Bone marrow smear — 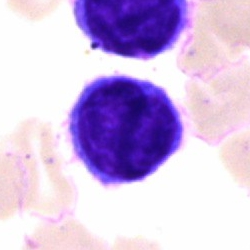Morphology consistent with a lymphocyte.